May-Grünwald-Giemsa stain. Bone marrow aspirate smear.
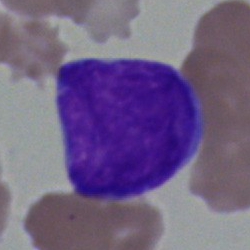
Showing a blast.